MGG-stained. Bone marrow aspirate smear.
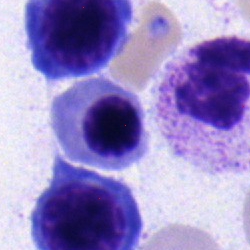

Nucleated red cell.